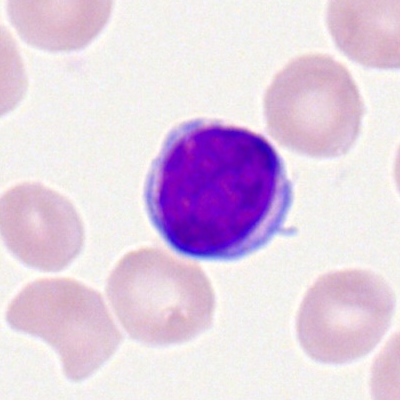

Impression — lymphocyte.